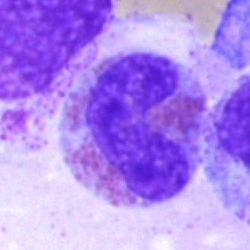
Classification = eosinophilic granulocyte.